Bone marrow aspirate smear:
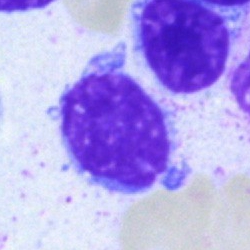

Cell type — lymphocyte.